Bone marrow aspirate smear.
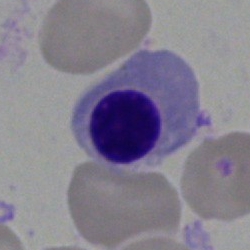

A normoblast.